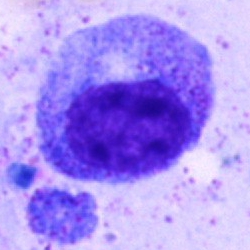
Specimen: bone marrow aspirate smear.
Classification: progranulocyte.
Lineage: myeloid.